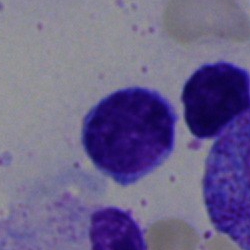

{"cell_type": "lymphocyte"}